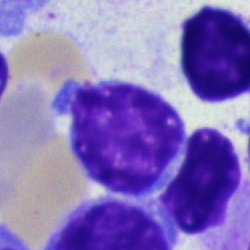 The classification is lymphocyte.